Bone marrow aspirate smear:
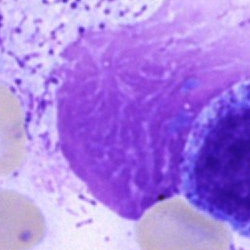 Classification = artifact.